40× objective, oil immersion · single-cell crop · bone marrow aspirate smear
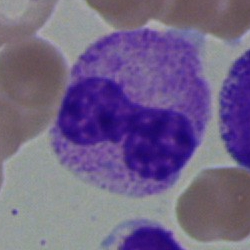Impression — neutrophil (band).